Bone marrow aspirate smear · 40× objective, oil immersion: 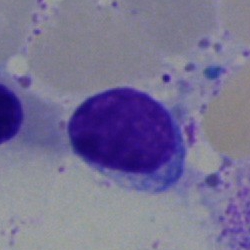

Cell type — lymphocyte.